Bone marrow aspirate smear
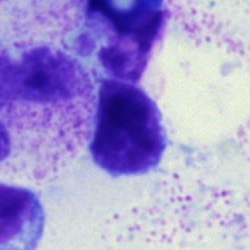The classification is lymphocyte.